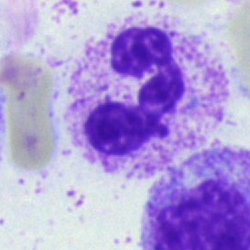 Impression → segmented neutrophil.